Brightfield, 40× oil-immersion objective · May-Grünwald-Giemsa stain · bone marrow aspirate smear: 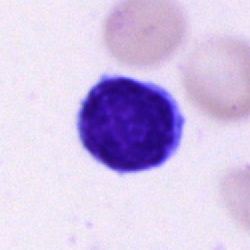
Cell type = lymphocyte.